Bone marrow aspirate smear · May-Grünwald-Giemsa stain: 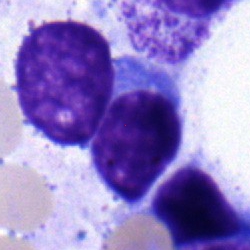
Cell at the center identified as a lymphocyte.